Cell of interest centered in the field; bone marrow smear; 250×250: 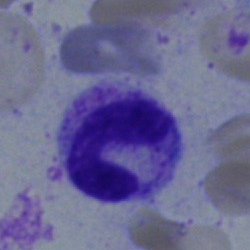
Specimen: bone marrow aspirate smear.
Cell type: neutrophil (band).
Lineage: myeloid.